Peripheral blood smear.
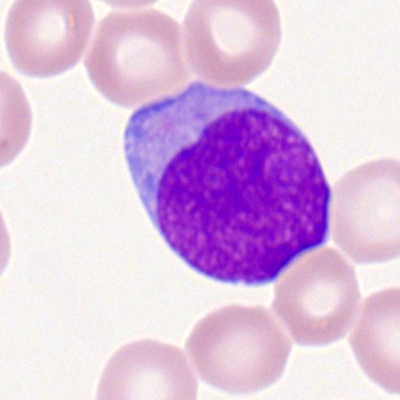 {"cell_type": "myeloid blast", "lineage": "myeloid"}